Brightfield microscopy, 40× oil immersion; bone marrow aspirate smear
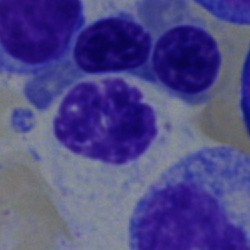

The cell shown is a normoblast.